MGG-stained · bone marrow smear:
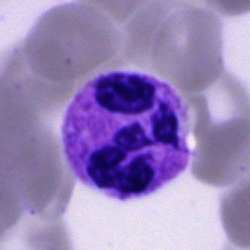
Morphology → segmented neutrophil.